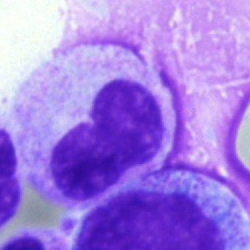 This is a stab cell.